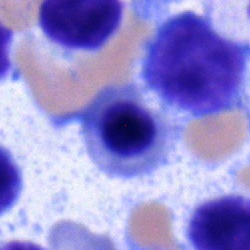

The classification is nucleated red blood cell.